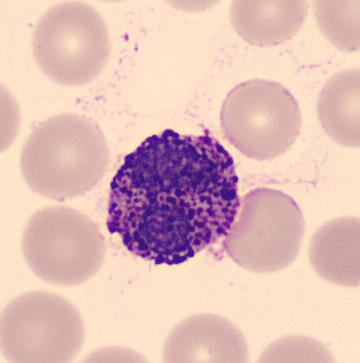 A basophilic granulocyte. Acquisition: Peripheral blood film.